Bone marrow smear. MGG-stained. Brightfield microscopy, 40× oil immersion
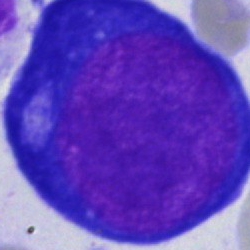
Morphological class — pronormoblast.